Bone marrow smear — 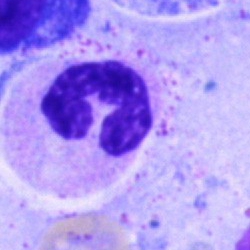
The classification is polymorphonuclear neutrophil.